May-Grünwald-Giemsa/Pappenheim stain · bone marrow smear: 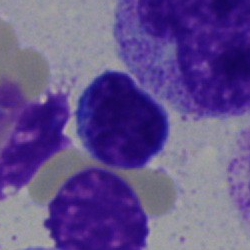 Lymphocyte.